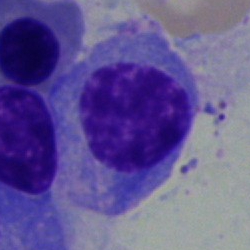
Classification = plasma cell.